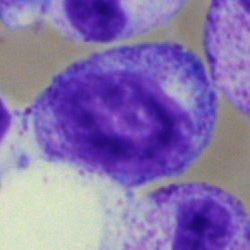

The cell is progranulocyte.